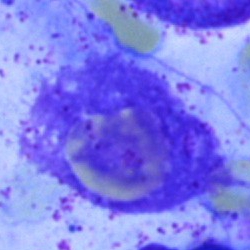The classification is artefact.